250×250. Bone marrow aspirate smear: 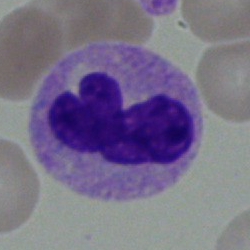 This is a segmented neutrophil.